250 by 250 pixels. Bone marrow aspirate smear. Field centered on one cell:
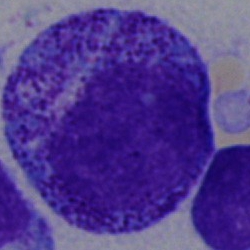

Specimen: bone marrow smear.
Cell type: progranulocyte.
Lineage: myeloid.